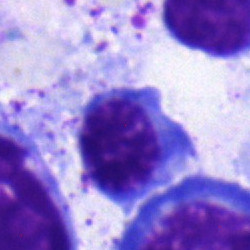 Bone marrow smear showing a normoblast.